MGG-stained. Single-cell crop. Bone marrow smear:
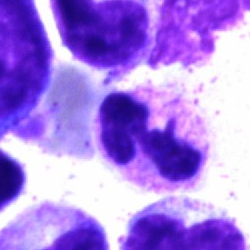

Q: What cell is this?
A: A neutrophil (segmented).